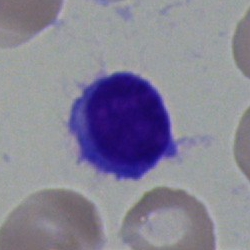The morphological class is plasma cell.